Bone marrow aspirate smear.
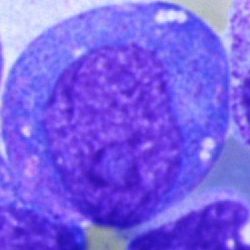Cell at the center identified as a progranulocyte.